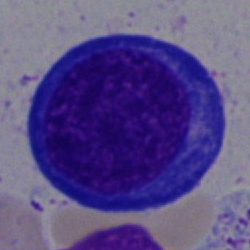

Q: What is shown here?
A: Pronormoblast.